40× oil immersion; bone marrow aspirate smear:
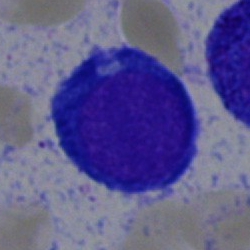

Morphological class — pronormoblast.